Bone marrow smear — 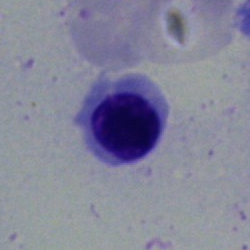 Morphology → nucleated red blood cell.